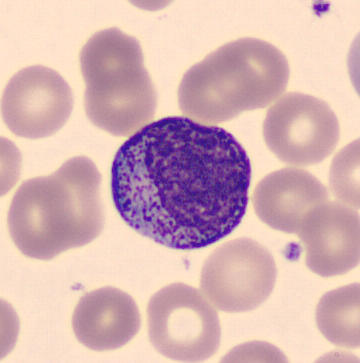
Cell at the center identified as a progranulocyte.